Pappenheim-stained. 250 by 250 pixels. Bone marrow smear: 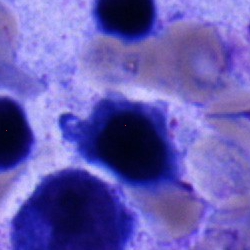 The cell shown is a normoblast.